Bone marrow smear · 250 by 250 pixels:
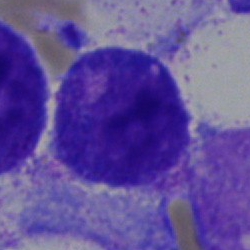
Q: Which cell type is shown here?
A: This is a promyelocyte.